May-Grünwald-Giemsa stain · 40× oil immersion · bone marrow smear
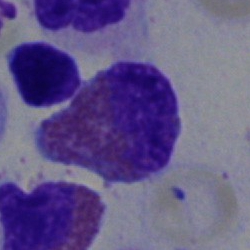
Q: What cell is this?
A: It is an eosinophilic granulocyte.